Bone marrow aspirate smear.
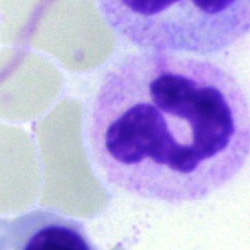

{"cell_type": "polymorphonuclear neutrophil", "lineage": "myeloid"}